Bone marrow aspirate smear:
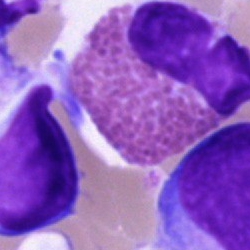Showing an eosinophil.